250×250; bone marrow aspirate smear: 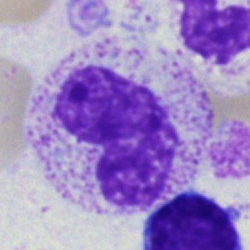

Cell: band-form neutrophil.